Bone marrow aspirate smear.
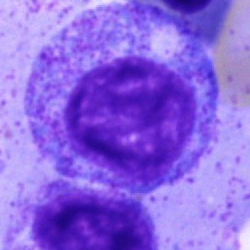
Promyelocyte.